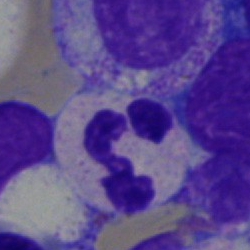
Morphological class: segmented neutrophil.